Bone marrow aspirate smear:
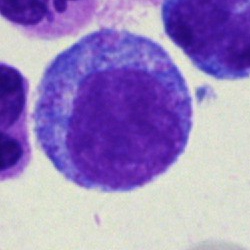Cell: progranulocyte.